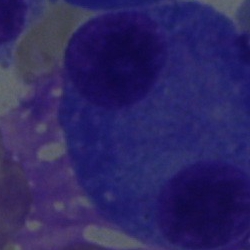

Morphology consistent with a plasma cell.